Cropped around one cell · bone marrow aspirate smear:
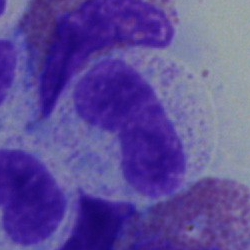

Specimen: bone marrow aspirate smear.
Cell: stab cell.